Bone marrow smear.
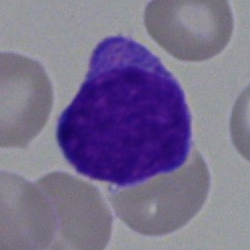
Impression → blast cell.